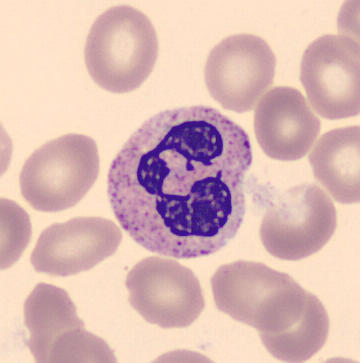
Impression → segmented neutrophil.
Acquisition: CellaVision DM96 · peripheral blood film.